Bone marrow smear. 250×250 px:
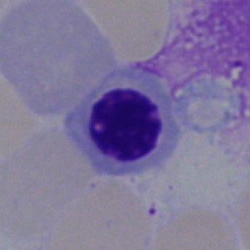 Nucleated red cell.